Bone marrow smear; brightfield, 40× oil-immersion objective; Pappenheim-stained
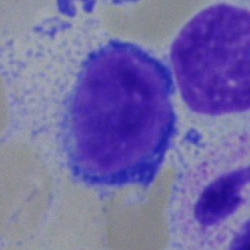 Q: What is shown here?
A: A lymphocyte.